Bone marrow smear — 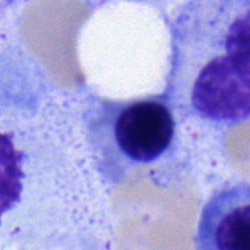

Impression — normoblast.